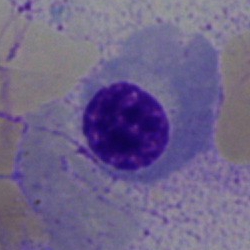Bone marrow smear showing a nucleated red blood cell.